Romanowsky stain · peripheral blood film — 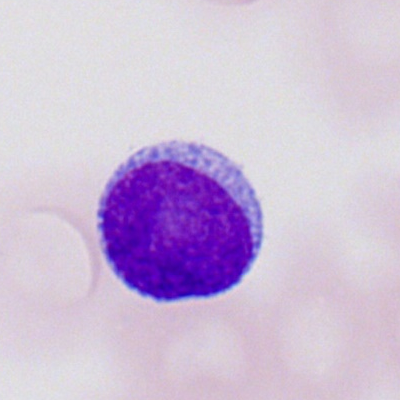
Cell — typical lymphocyte.